Bone marrow smear
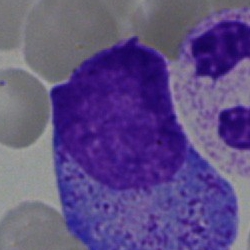

Progranulocyte.